Peripheral blood smear
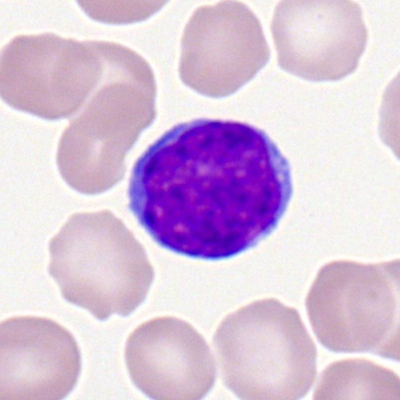
This is a typical lymphocyte.